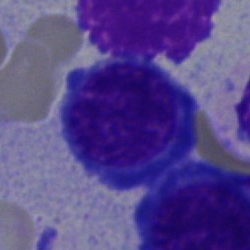 Classification = normoblast.